Bone marrow aspirate smear:
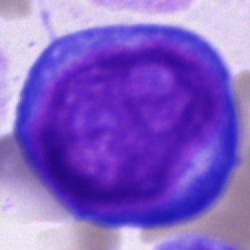
Showing a pronormoblast.